Pappenheim-stained; bone marrow smear; field centered on one cell
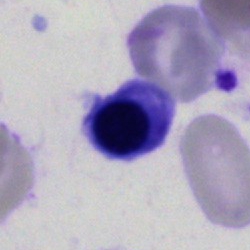
Impression → normoblast.